Cropped around one cell; 250×250 px; bone marrow smear:
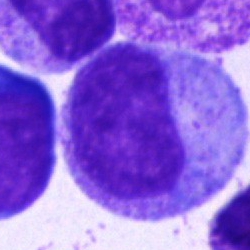

This is a promyelocyte.